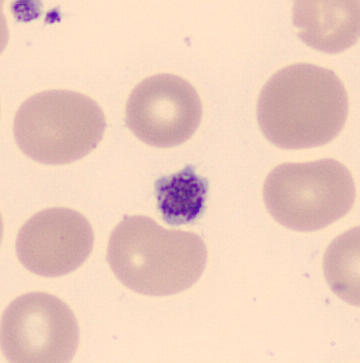Peripheral blood film.

{"cell_type": "platelet"}